Bone marrow smear — 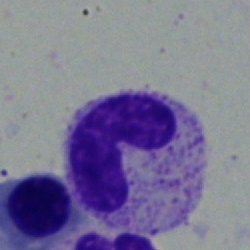

Classification: band neutrophil.